Bone marrow smear. Brightfield microscopy, 40× oil immersion. Image size 250×250 — 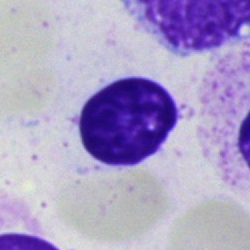Morphology — artifact.